Bone marrow smear:
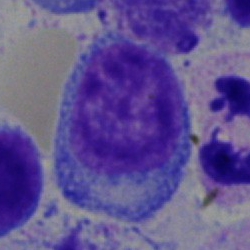 Classification = blast cell.